Brightfield, 40× oil-immersion objective; bone marrow aspirate smear: 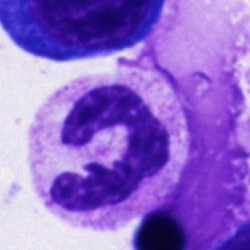

Classification — segmented neutrophil.